Bone marrow smear:
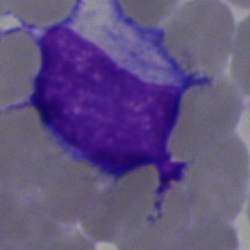

Morphology consistent with a lymphocyte.